Bone marrow smear:
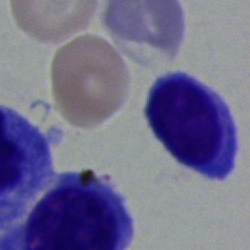

Q: What is the morphological classification of this cell?
A: Lymphocyte.